Single-cell crop · bone marrow aspirate smear · MGG-stained: 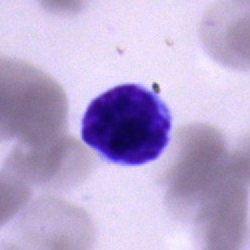Q: What type of cell is this?
A: Lymphocyte.